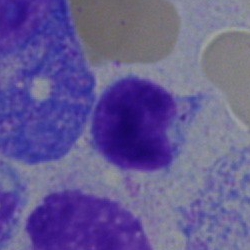
Q: What cell is this?
A: It is a lymphocyte.